Bone marrow smear — 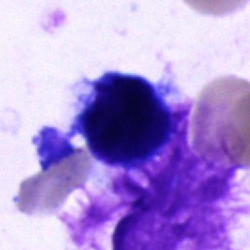
Q: Which cell type is shown here?
A: An unidentifiable cell.